250×250 px · bone marrow smear · cropped around one cell.
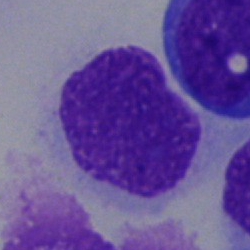
The morphological class is artefact.